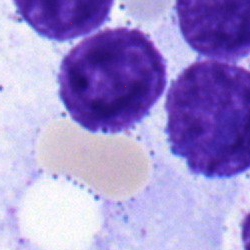
Bone marrow aspirate smear, cell at the center — myelocyte.